Bone marrow aspirate smear · cell of interest centered in the field: 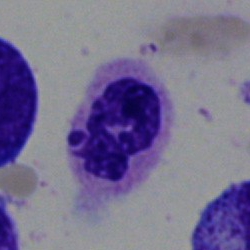This is a neutrophil (segmented).